Bone marrow aspirate smear
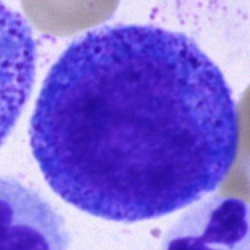

Cell at the center identified as a promyelocyte.